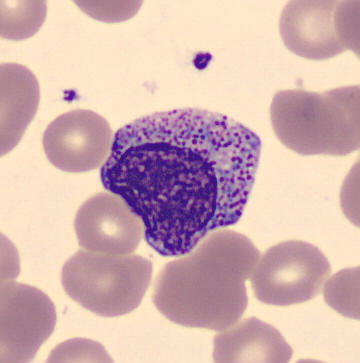Morphology → myelocyte.

Single-cell crop. Peripheral blood film. May-Grünwald-Giemsa-stained.